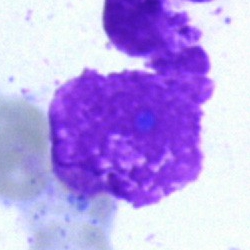Classification: artifact.